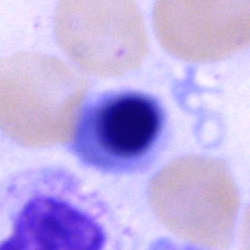
Q: What type of cell is this?
A: This is an erythroblast.